Bone marrow aspirate smear; 250×250 px; cropped around one cell: 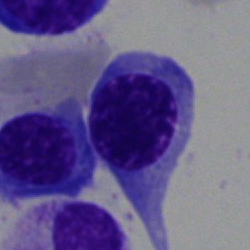Morphological class = erythroblast.